40× objective, oil immersion · cropped around one cell · bone marrow smear:
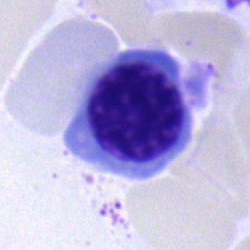
This is a normoblast.